Bone marrow smear. Cell of interest centered in the field. May-Grünwald-Giemsa stain:
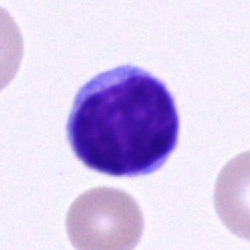
Specimen: bone marrow smear.
Classification: lymphocyte.
Lineage: lymphoid.